Bone marrow aspirate smear.
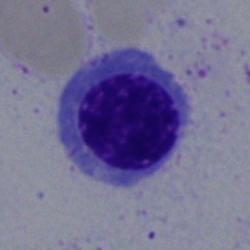
Q: What is the morphological classification of this cell?
A: Erythroblast.